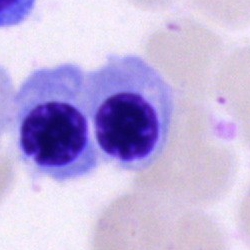
Q: What is shown here?
A: Normoblast.